Bone marrow smear:
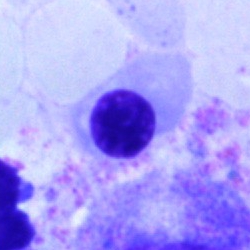Morphology — erythroblast.